Bone marrow smear. Single-cell crop:
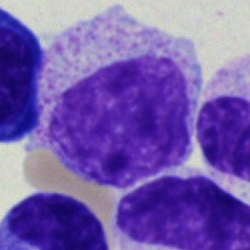 Specimen: bone marrow smear.
Cell type: myelocyte.